Bone marrow aspirate smear.
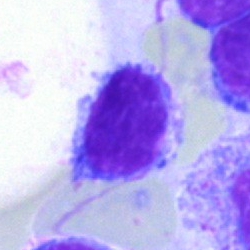 Cell type: lymphocyte.